Cropped around one cell; bone marrow aspirate smear — 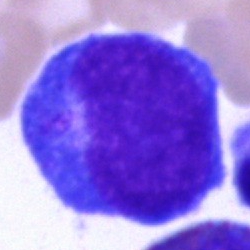

Specimen: bone marrow aspirate smear.
Cell: progranulocyte.